40× oil immersion; bone marrow aspirate smear: 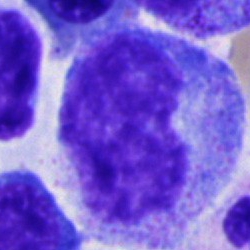
Progranulocyte.